250×250 px · bone marrow aspirate smear
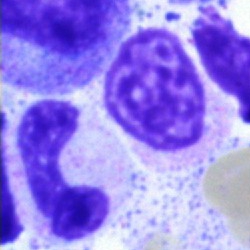
The classification is band neutrophil.